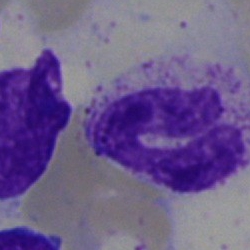 Q: Which cell type is shown here?
A: This is a segmented neutrophil.